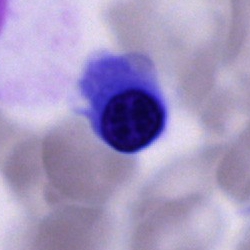Showing a nucleated red cell.